Bone marrow aspirate smear. May-Grünwald-Giemsa/Pappenheim stain:
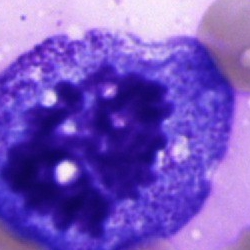Promyelocyte.